Single-cell crop. Bone marrow smear: 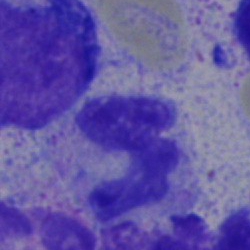Showing a segmented neutrophil.